Bone marrow smear
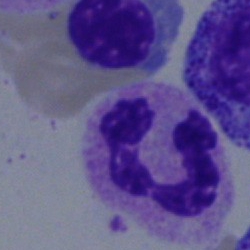Specimen: bone marrow smear.
Classification: polymorphonuclear neutrophil.